100× oil immersion, 14.14 px/µm · peripheral blood film · Romanowsky stain — 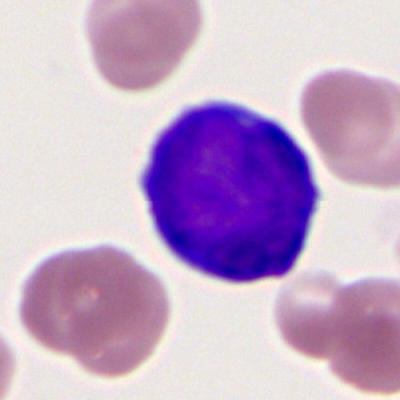The cell shown is a myeloblast.